250×250 px. Cell of interest centered in the field. Bone marrow smear: 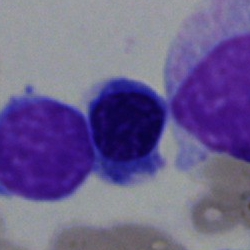 Nucleated red cell.